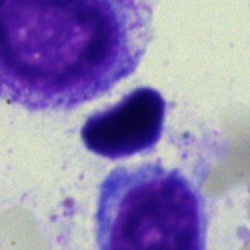 Bone marrow aspirate smear, cell at the center — lymphocyte.